Bone marrow aspirate smear:
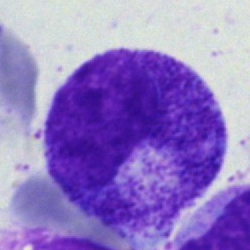 A metamyelocyte.